Bone marrow aspirate smear. 250 by 250 pixels. 40× oil immersion
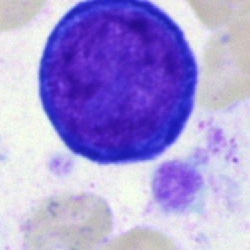Classification: proerythroblast.